Bone marrow aspirate smear — 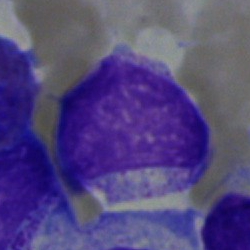
Classification = myelocyte.